Bone marrow smear:
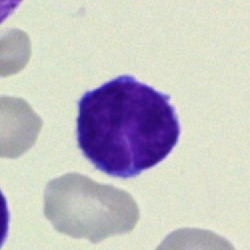

Cell at the center identified as a lymphocyte.